Bone marrow aspirate smear
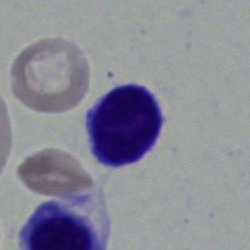 The cell shown is a lymphocyte.